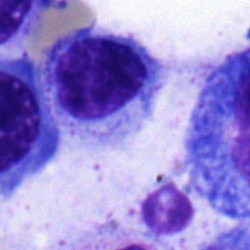 Q: What is the morphological classification of this cell?
A: Erythroblast.